Bone marrow aspirate smear
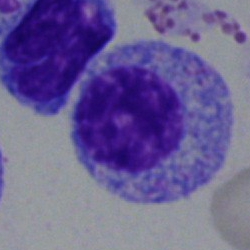
Specimen: bone marrow smear.
Cell type: myelocyte.